Bone marrow smear. Single-cell crop.
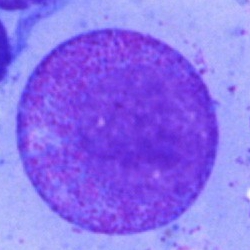A myelocyte.